Bone marrow aspirate smear · 40× oil immersion:
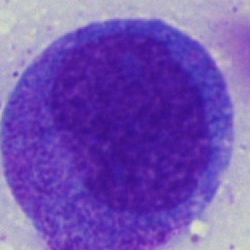

Cell at the center identified as a promyelocyte.